Bone marrow aspirate smear · image size 250×250.
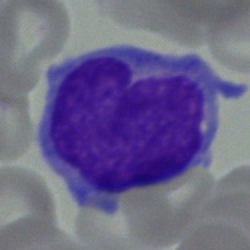

Morphology → monocyte.